Bone marrow smear. Brightfield, 40× oil-immersion objective. Field centered on one cell — 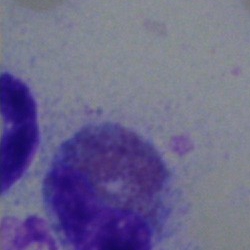
Cell = eosinophilic granulocyte.